Image size 250×250. Cell of interest centered in the field. Bone marrow smear: 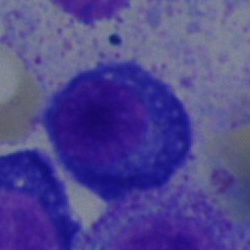 A plasmacyte.